Bone marrow smear:
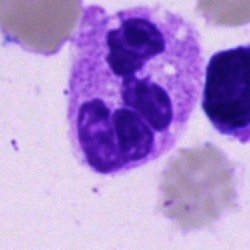 Morphology consistent with a polymorphonuclear neutrophil.